Bone marrow aspirate smear. May-Grünwald-Giemsa/Pappenheim stain: 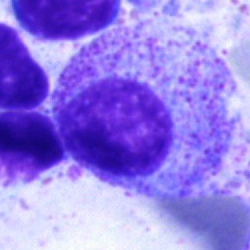Specimen: bone marrow smear.
Cell type: myelocyte.